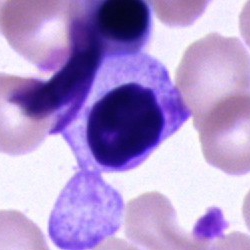 An unidentifiable cell.